Bone marrow smear. 250 by 250 pixels: 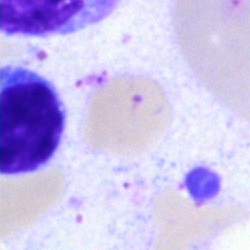
{"cell_type": "artifact"}